Bone marrow smear · 250×250 px
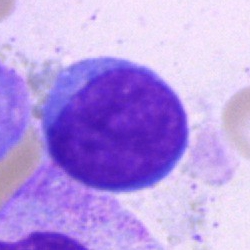 Cell type — blast cell.